Peripheral blood film.
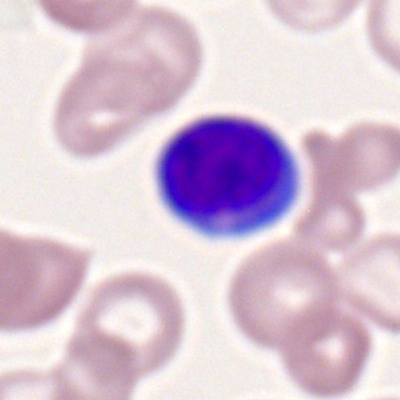 Morphological class — typical lymphocyte.